Bone marrow aspirate smear
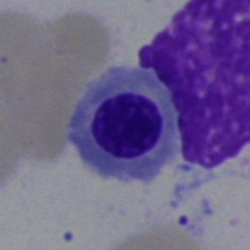Q: What type of cell is this?
A: A nucleated red blood cell.